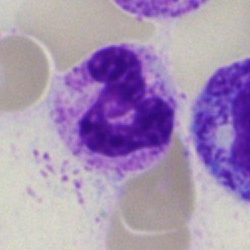
Classification: polymorphonuclear neutrophil.